Bone marrow smear.
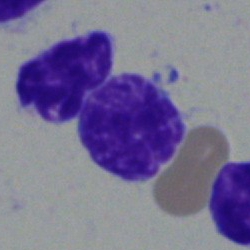 Morphology — lymphocyte.